Bone marrow smear; 250×250 px — 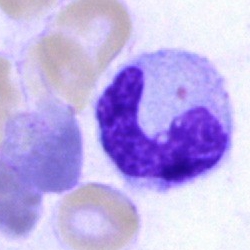
Q: Which cell type is shown here?
A: A band neutrophil.